Bone marrow aspirate smear.
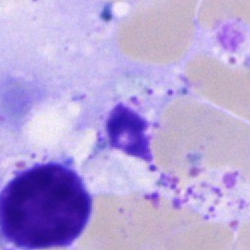 Classification — artifact.